Single-cell crop; bone marrow smear
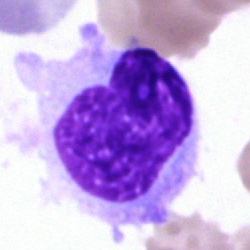
This is a hairy cell.